250 by 250 pixels · cropped around one cell · bone marrow aspirate smear — 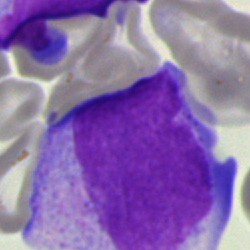

Cell at the center identified as a monocyte.